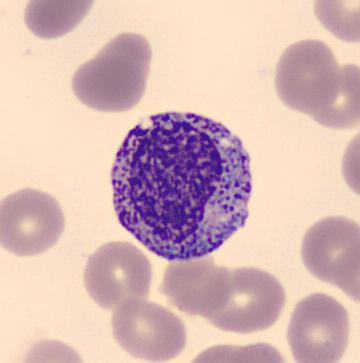Specimen: peripheral blood smear.
Classification: myelocyte.
Lineage: myeloid.